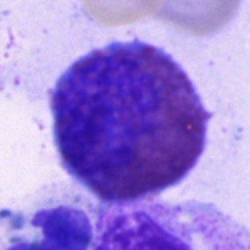 The morphological class is eosinophil.